Bone marrow aspirate smear. 250×250.
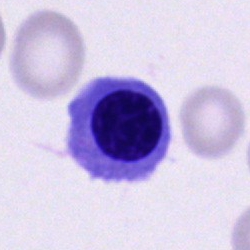

Impression — nucleated red cell.